Bone marrow aspirate smear:
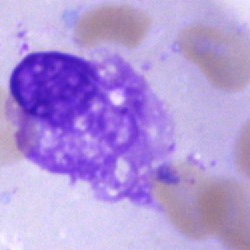Morphology → artifact.